Bone marrow smear: 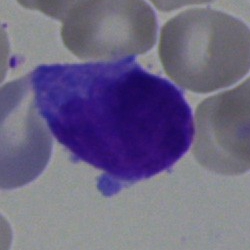

Morphological class = blast cell.